Bone marrow aspirate smear
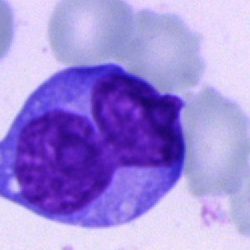Cell type: blast.